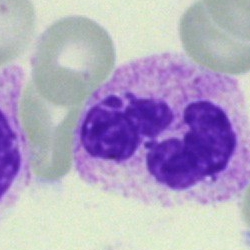
Morphological class: segmented neutrophil.